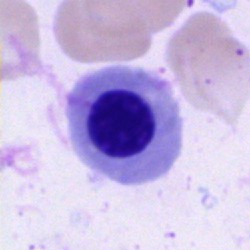
Cell type = nucleated red cell.